Bone marrow aspirate smear · cell of interest centered in the field · May-Grünwald-Giemsa/Pappenheim stain:
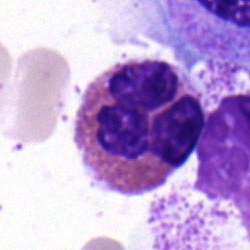

Showing an eosinophil.